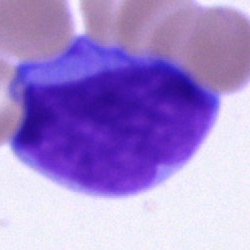 Bone marrow aspirate smear, cell at the center — blast.